Bone marrow aspirate smear; brightfield microscopy, 40× oil immersion; cell of interest centered in the field — 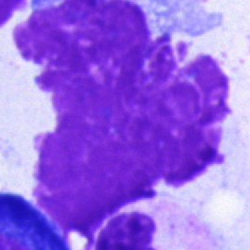

Cell — artifact.